Peripheral blood smear.
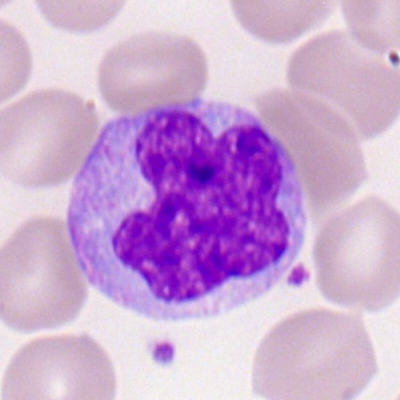
Classification — monocyte.